Bone marrow smear: 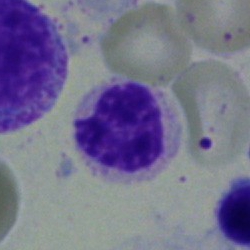

{"cell_type": "segmented neutrophil"}